Bone marrow aspirate smear.
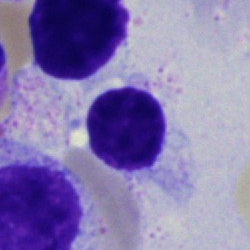The cell shown is an artifact.